Bone marrow smear
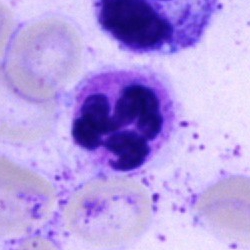 Q: Which cell type is shown here?
A: Polymorphonuclear neutrophil.